Bone marrow smear. 250 by 250 pixels. Field centered on one cell — 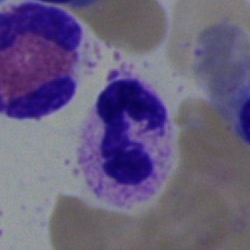 This is a polymorphonuclear neutrophil.